Bone marrow smear. 250 by 250 pixels. Field centered on one cell:
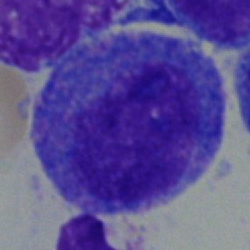 Q: Identify the cell.
A: This is a progranulocyte.